Peripheral blood smear — 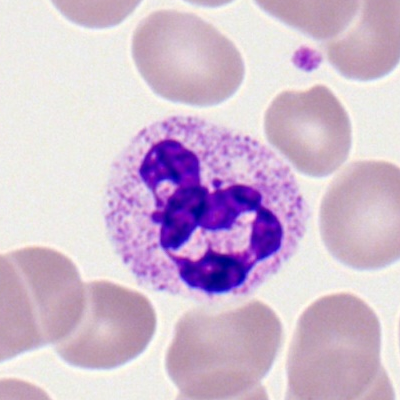 Cell type = neutrophil (segmented).